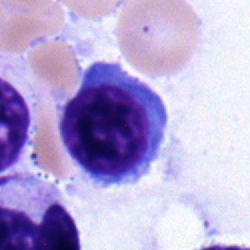

Q: What is the morphological classification of this cell?
A: Lymphocyte.